Bone marrow aspirate smear; May-Grünwald-Giemsa stain; 250×250.
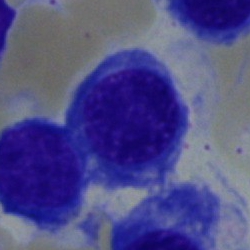

The cell type is nucleated red blood cell.